Bone marrow smear · 250×250 — 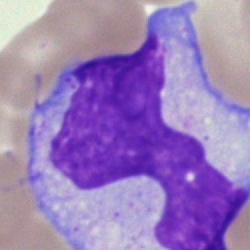

The cell type is monocyte.